Bone marrow aspirate smear; cell of interest centered in the field; brightfield microscopy, 40× oil immersion.
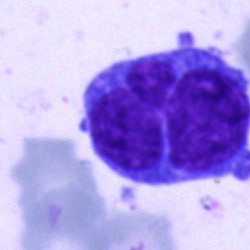 Morphology → blast.